Bone marrow smear.
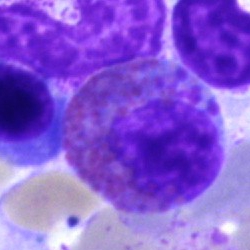 Specimen: bone marrow smear.
Morphological class: eosinophil.
Lineage: myeloid.